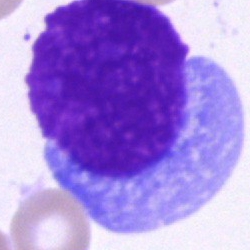
Specimen: bone marrow aspirate smear.
Cell: unidentifiable cell.